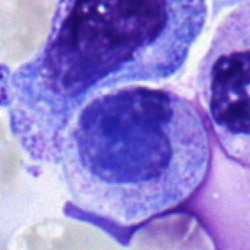

Q: What cell is this?
A: This is a metamyelocyte.